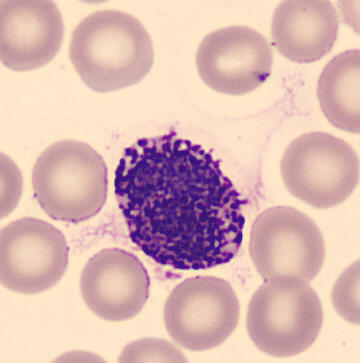Specimen: peripheral blood smear.
Cell type: basophilic granulocyte.